Bone marrow aspirate smear: 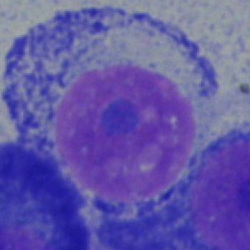

Q: What is the morphological classification of this cell?
A: This is a plasma cell.